40× objective, oil immersion · bone marrow smear — 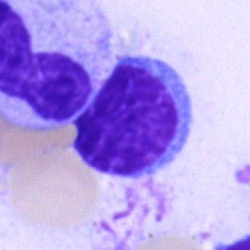{"cell_type": "lymphocyte"}